Bone marrow smear · brightfield, 40× oil-immersion objective
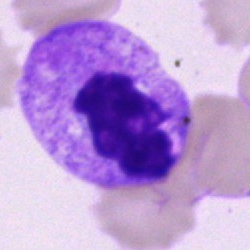 Segmented neutrophil.